40× objective, oil immersion. Bone marrow aspirate smear. MGG-stained: 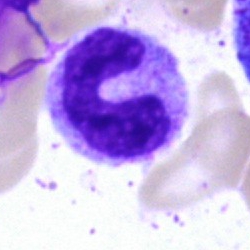

Q: What is shown here?
A: It is a stab cell.